Bone marrow smear
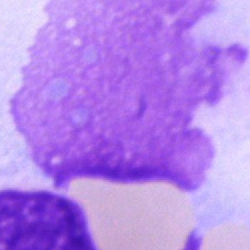Morphology consistent with an artefact.